Bone marrow aspirate smear — 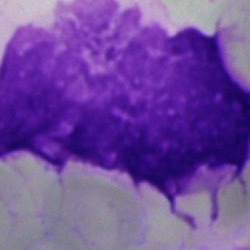

Showing an artefact.